Bone marrow aspirate smear · brightfield microscopy, 40× oil immersion: 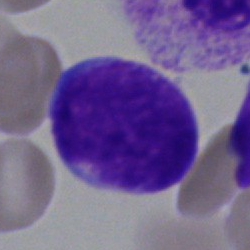

Impression — blast.